40× objective, oil immersion. Bone marrow smear. May-Grünwald-Giemsa stain — 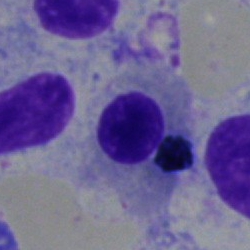Specimen: bone marrow aspirate smear.
Classification: nucleated red blood cell.